May-Grünwald-Giemsa stain. Bone marrow aspirate smear. Image size 250×250.
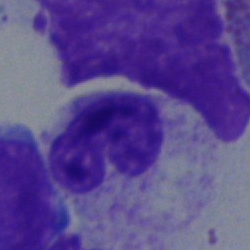
This is a band neutrophil.